Peripheral blood film — 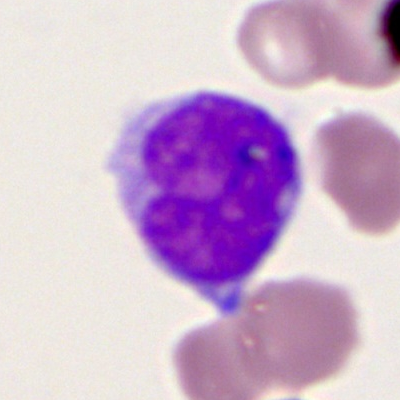

{"cell_type": "monocyte"}